Bone marrow aspirate smear. 250×250: 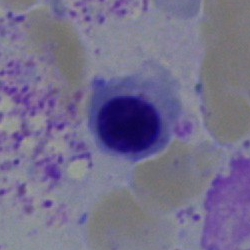 {"cell_type": "normoblast", "lineage": "erythroid"}